Bone marrow aspirate smear: 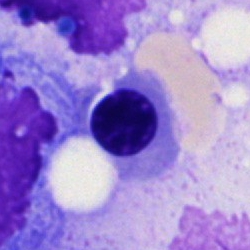 Q: What is shown here?
A: This is a nucleated red blood cell.